Bone marrow aspirate smear · 40× oil immersion
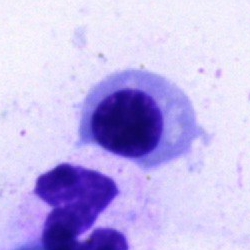

Cell — normoblast.